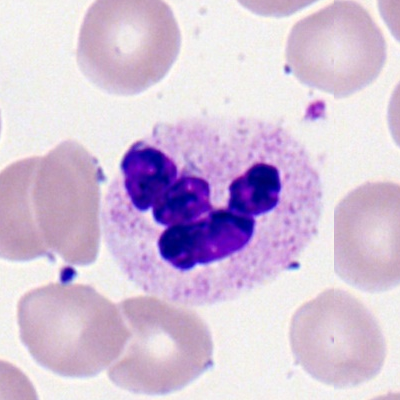Peripheral blood film, cell at the center — segmented neutrophil.